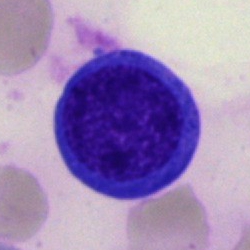 Specimen: bone marrow smear.
Morphological class: erythroblast.